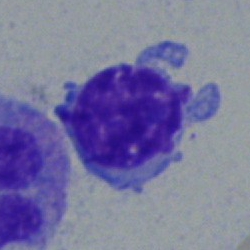

Impression → lymphocyte.